250×250. Bone marrow aspirate smear
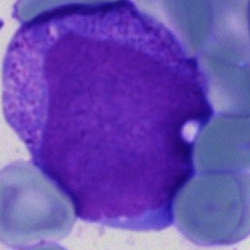Cell at the center identified as a blast.